Bone marrow aspirate smear — 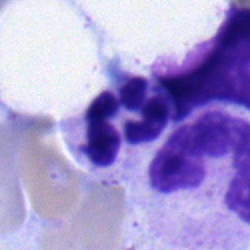
Cell: polymorphonuclear neutrophil.